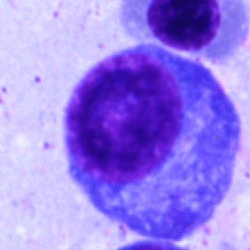 Morphological class: plasma cell.